250×250; single-cell crop; bone marrow smear — 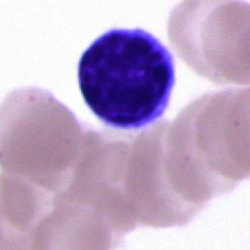
Impression → lymphocyte.